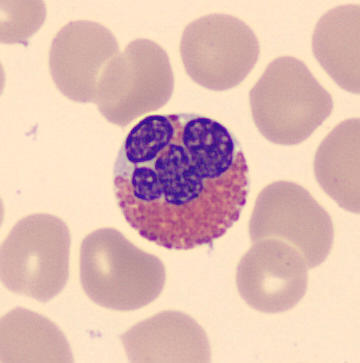 Image: Peripheral blood smear · 360×363. Morphology consistent with an eosinophilic granulocyte.